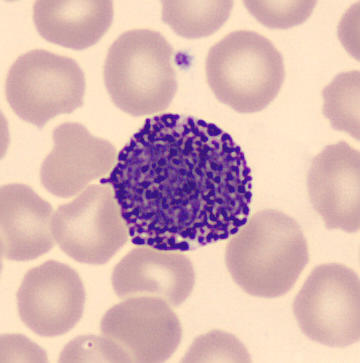
Q: Which cell type is shown here?
A: A basophilic granulocyte.